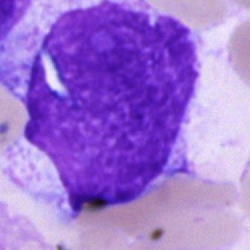

Q: What is shown here?
A: An artefact.